Peripheral blood smear: 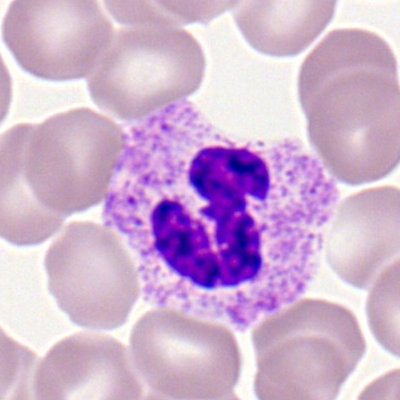Impression → segmented neutrophil.